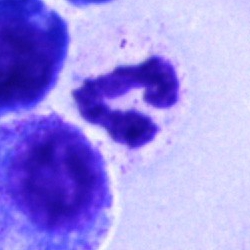
Q: What type of cell is this?
A: A neutrophil (segmented).